Bone marrow aspirate smear:
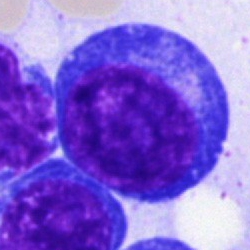 Cell = blast cell.